May-Grünwald-Giemsa/Pappenheim stain; 250×250 px; bone marrow smear.
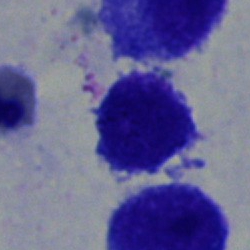
Cell — lymphocyte.